Field centered on one cell · bone marrow smear · 40× objective, oil immersion.
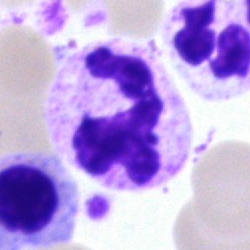 Showing a segmented neutrophil.